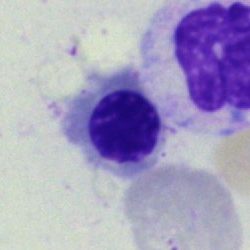

Bone marrow aspirate smear, cell at the center — nucleated red cell.